Bone marrow aspirate smear — 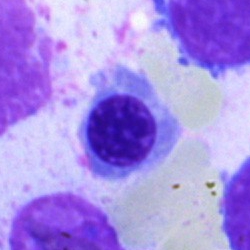

Specimen: bone marrow aspirate smear.
Cell type: nucleated red cell.